Pappenheim-stained · bone marrow smear: 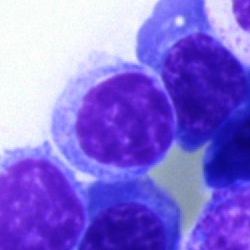
Cell at the center identified as a lymphocyte.